Bone marrow smear. May-Grünwald-Giemsa stain: 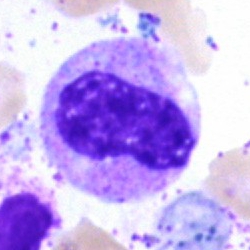 Cell at the center identified as a metamyelocyte.